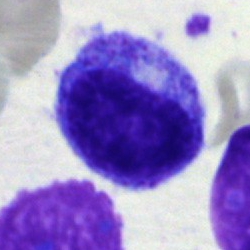 Q: What type of cell is this?
A: This is a myelocyte.